Bone marrow smear — 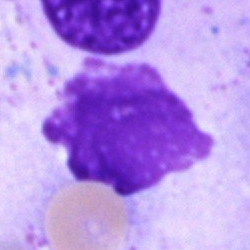

Q: What is shown here?
A: An artefact.